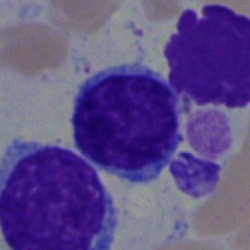Q: Which cell type is shown here?
A: This is a lymphocyte.